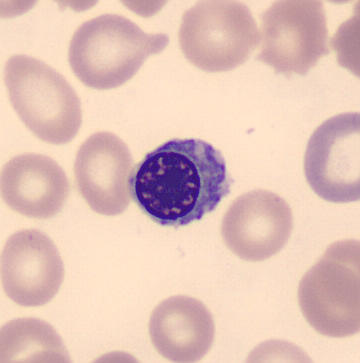 Classification — erythroblast. Image: Peripheral blood smear · May-Grünwald-Giemsa-stained · field centered on one cell.